40× objective, oil immersion. Image size 250×250. Bone marrow aspirate smear:
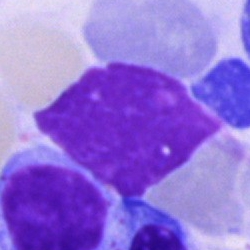Specimen: bone marrow aspirate smear.
Classification: artefact.